Bone marrow smear.
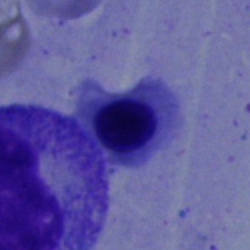

Specimen: bone marrow smear.
Morphological class: nucleated red blood cell.